Bone marrow smear.
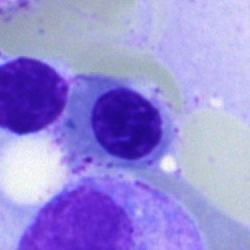

Cell = nucleated red cell.